40× oil immersion; bone marrow aspirate smear.
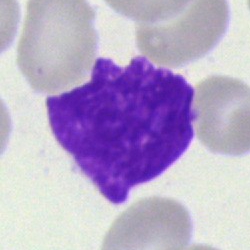

Q: What type of cell is this?
A: Basket cell.